Bone marrow smear — 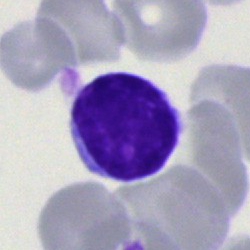This is a lymphocyte.